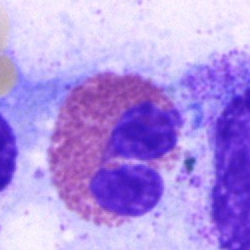 Q: What is the morphological classification of this cell?
A: An eosinophilic granulocyte.